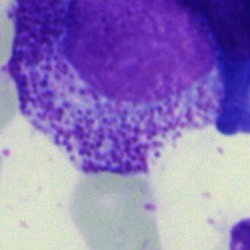
Specimen: bone marrow aspirate smear.
Cell: progranulocyte.
Lineage: myeloid.